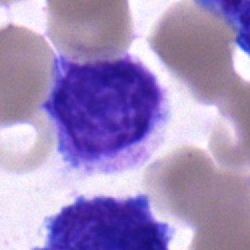

Morphology consistent with a myelocyte.